Bone marrow aspirate smear:
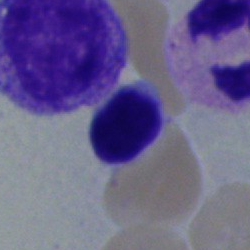 The cell is lymphocyte.